250 by 250 pixels. Bone marrow aspirate smear. MGG-stained
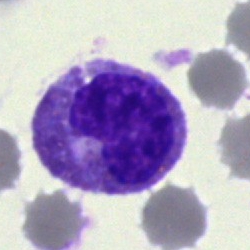

Showing an eosinophilic granulocyte.